Bone marrow smear · 40× oil immersion
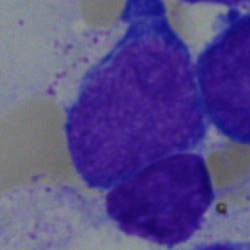

Morphology — blast.